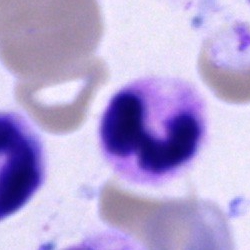
Bone marrow aspirate smear, cell at the center — segmented neutrophil.